Bone marrow smear.
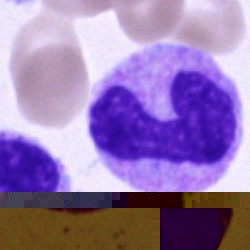The cell is polymorphonuclear neutrophil.